Bone marrow smear: 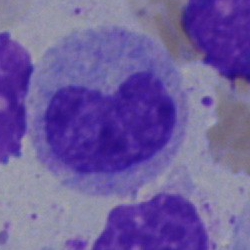 Q: What is the morphological classification of this cell?
A: It is a band neutrophil.